Bone marrow smear: 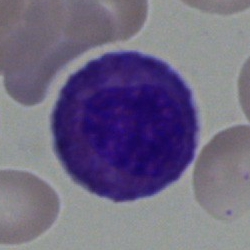Impression — eosinophil.